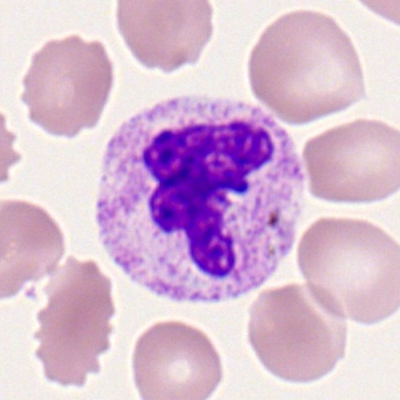 Specimen: peripheral blood film.
Cell: neutrophil (segmented).